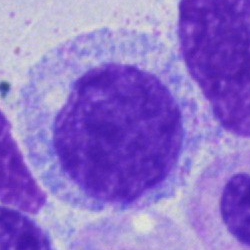Morphological class: progranulocyte.